Bone marrow smear:
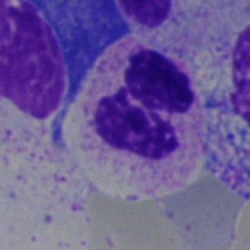 This is a segmented neutrophil.